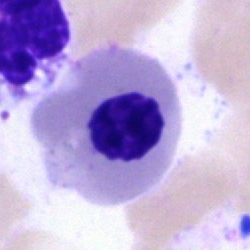
Normoblast.